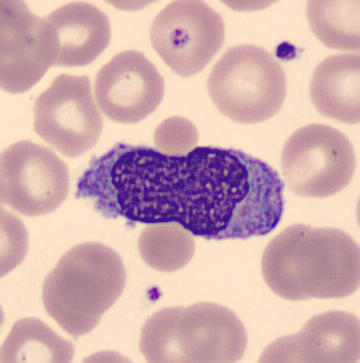

The cell shown is a monocyte.